Bone marrow aspirate smear
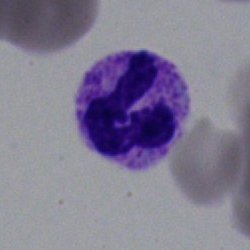 Q: What type of cell is this?
A: A segmented neutrophil.